May-Grünwald-Giemsa stain; bone marrow aspirate smear.
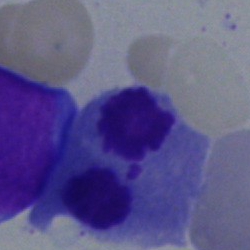Impression — nucleated red cell.